Bone marrow aspirate smear.
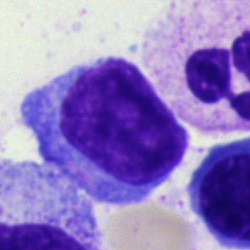 Showing a lymphocyte.